Bone marrow aspirate smear:
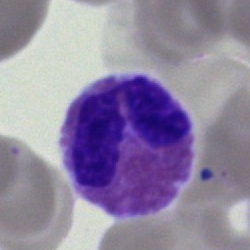 Morphological class — eosinophilic granulocyte.